250 by 250 pixels. Bone marrow aspirate smear: 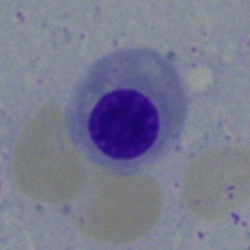 Erythroblast.